Bone marrow smear. Brightfield microscopy, 40× oil immersion. Field centered on one cell:
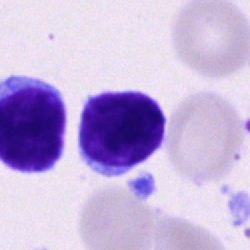 Specimen: bone marrow smear.
Cell type: lymphocyte.
Lineage: lymphoid.